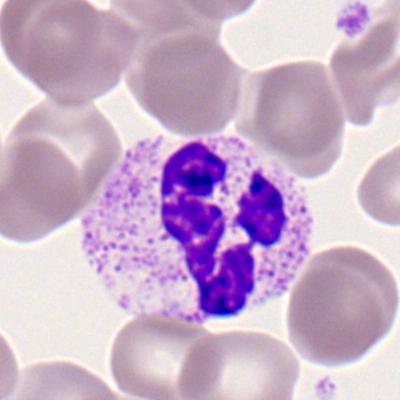Peripheral blood smear showing a neutrophil (segmented).